Bone marrow smear: 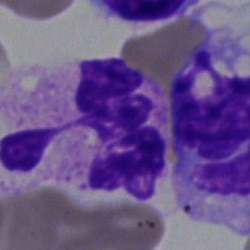

Morphological class — segmented neutrophil.